Romanowsky-type stain · peripheral blood smear.
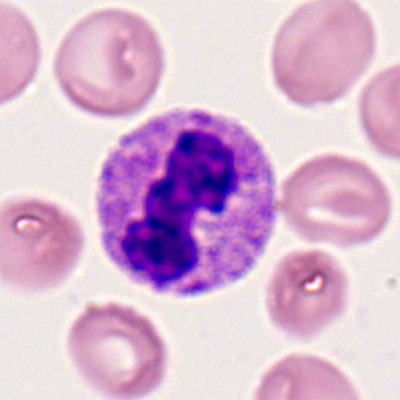
Morphology consistent with a neutrophil (segmented).